Bone marrow smear · cropped around one cell.
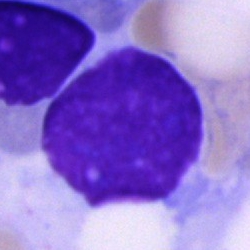

Classification = artefact.